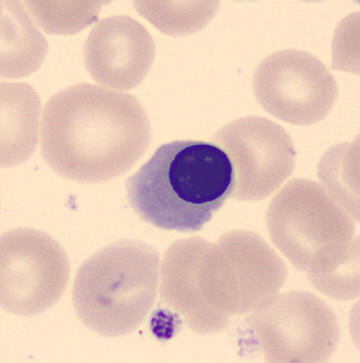 Image: Peripheral blood film; MGG stain. Cell type = nucleated red blood cell.